Peripheral blood smear
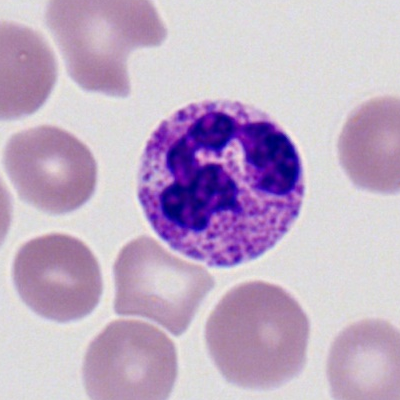
Specimen: peripheral blood smear.
Cell type: segmented neutrophil.
Lineage: myeloid.